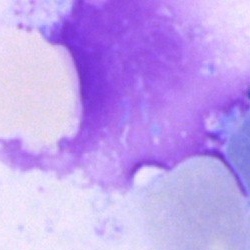Bone marrow smear showing an artefact.